Bone marrow aspirate smear.
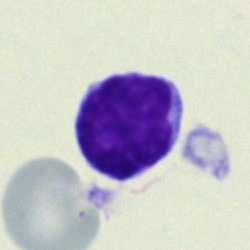

Morphology — lymphocyte.